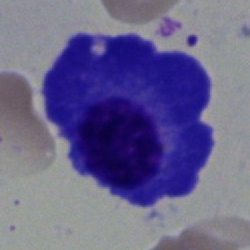
The cell type is plasma cell.